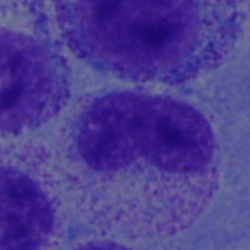Q: What is shown here?
A: A metamyelocyte.